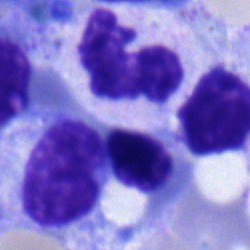
{"cell_type": "segmented neutrophil"}